Single-cell crop. 40× objective, oil immersion. Bone marrow smear
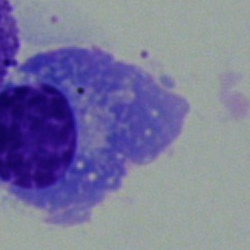
Cell type: plasma cell.